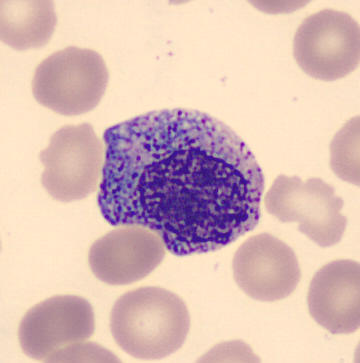Acquisition: Peripheral blood smear. Field centered on one cell. {"cell_type": "myelocyte"}